Field centered on one cell · peripheral blood film · May-Grünwald-Giemsa-stained.
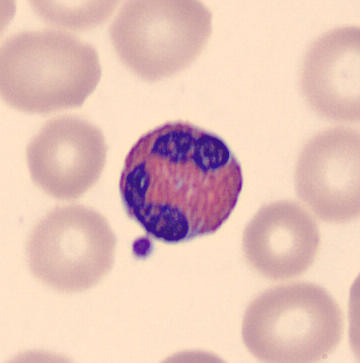 Morphology → eosinophilic granulocyte.